Brightfield microscopy, 40× oil immersion. Bone marrow smear
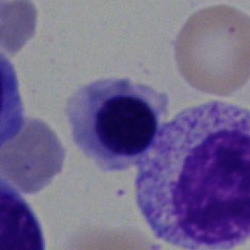 Morphology consistent with a normoblast.